Bone marrow aspirate smear; brightfield, 40× oil-immersion objective — 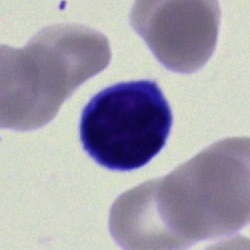Q: What is shown here?
A: A lymphocyte.